Bone marrow aspirate smear; MGG-stained.
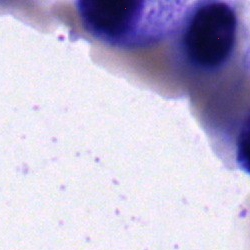 Classification = myelocyte.